Bone marrow smear
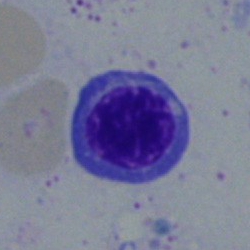

Specimen: bone marrow smear.
Cell type: nucleated red blood cell.